Peripheral blood film
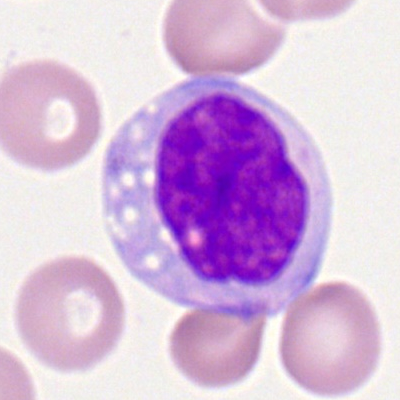

Cell at the center identified as a monocyte.